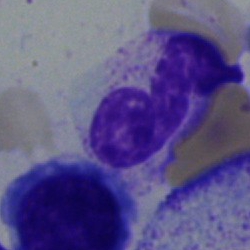Q: Identify the cell.
A: It is a neutrophil (segmented).